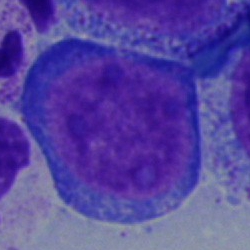

Pronormoblast.